Bone marrow aspirate smear:
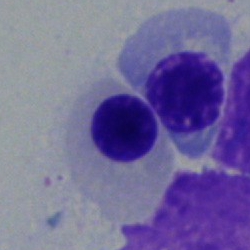 Cell: nucleated red blood cell.